Bone marrow smear: 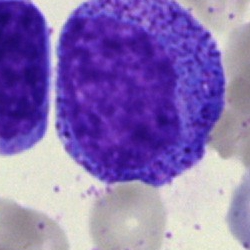
A progranulocyte.